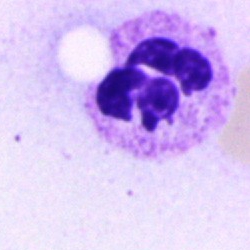 Showing a segmented neutrophil.